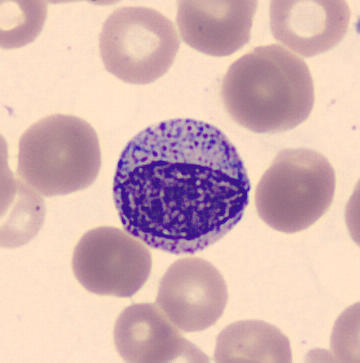

Morphological class — myelocyte.